Bone marrow aspirate smear:
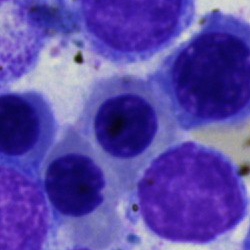 Morphology consistent with a normoblast.